MGG-stained. Bone marrow smear. Brightfield, 40× oil-immersion objective.
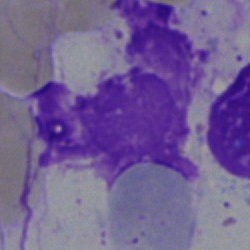
The cell is artefact.